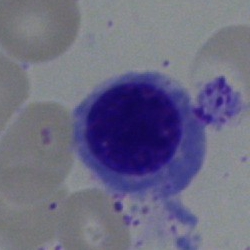 Morphology consistent with a nucleated red blood cell.